Pappenheim-stained; bone marrow aspirate smear:
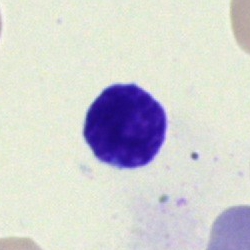
A lymphocyte.